Bone marrow smear: 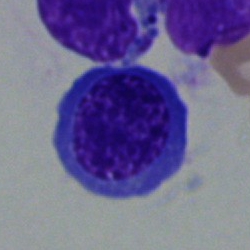 The classification is normoblast.